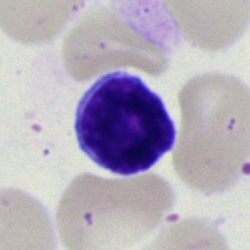
{"cell_type": "lymphocyte", "lineage": "lymphoid"}